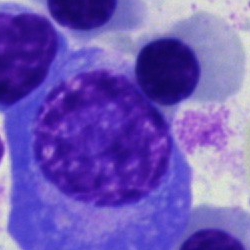

The cell shown is a plasmacyte.